Bone marrow smear. May-Grünwald-Giemsa/Pappenheim stain
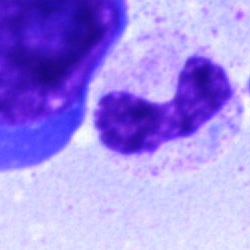

Impression — band-form neutrophil.